Peripheral blood smear. 100× oil immersion, 14.14 px/µm
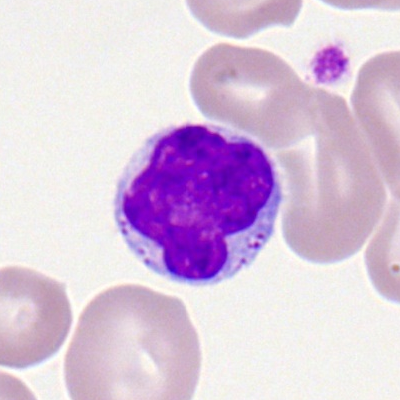Typical lymphocyte.